Cropped around one cell · 250×250 · bone marrow smear:
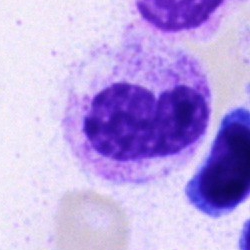Cell at the center identified as a lymphocyte.